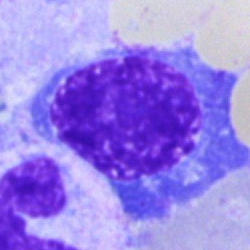
Nucleated red blood cell.